250×250 · bone marrow smear:
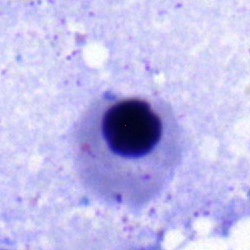Impression → erythroblast.